Bone marrow smear
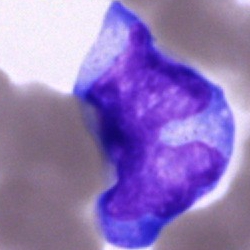

Specimen: bone marrow smear.
Cell type: monocyte.
Lineage: myeloid.